Bone marrow aspirate smear: 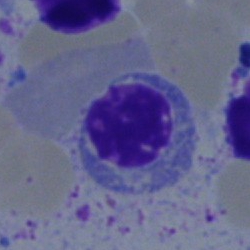

Morphology consistent with a nucleated red blood cell.